Bone marrow aspirate smear — 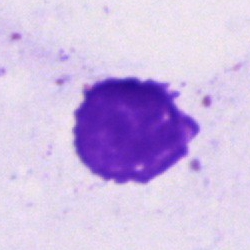
Q: What is shown here?
A: An artifact.